Pappenheim-stained. Bone marrow aspirate smear. 250×250 px
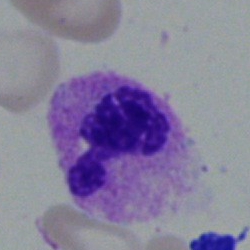 Showing a segmented neutrophil.